Bone marrow aspirate smear; Pappenheim-stained
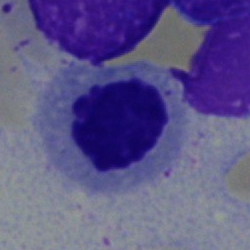
Impression → nucleated red cell.